Field centered on one cell. Bone marrow smear. 250×250 px:
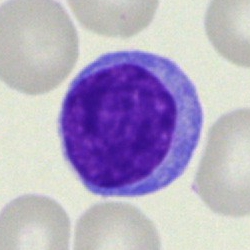
Morphology — lymphocyte.